Bone marrow aspirate smear.
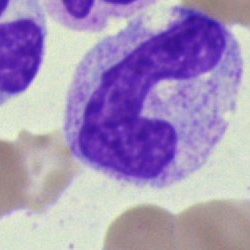Q: Identify the cell.
A: This is a band neutrophil.